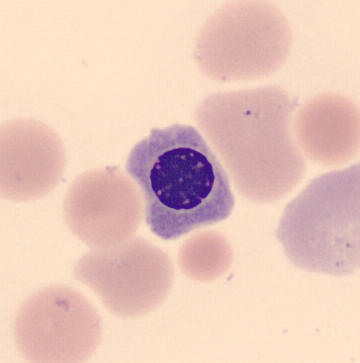 Q: What type of cell is this?
A: This is a normoblast.